Cell of interest centered in the field. Bone marrow aspirate smear.
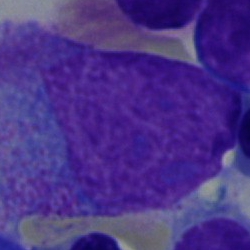 Cell at the center identified as a progranulocyte.